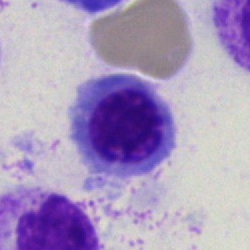Morphology consistent with a nucleated red cell.